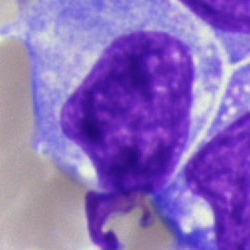This is a monocyte.